Brightfield microscopy, 40× oil immersion; bone marrow smear:
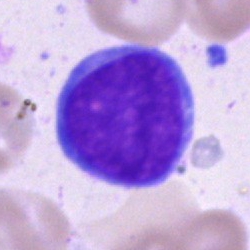 Specimen: bone marrow aspirate smear.
Morphological class: blast.